Bone marrow smear · cropped around one cell: 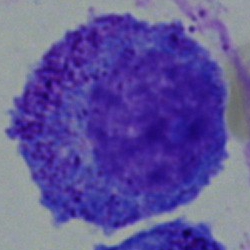

Q: Identify the cell.
A: Promyelocyte.